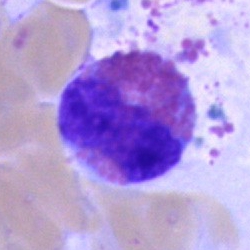Q: What cell is this?
A: It is an eosinophil.